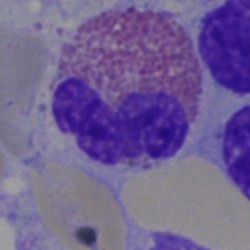

Q: What is the morphological classification of this cell?
A: Eosinophil.